Bone marrow aspirate smear.
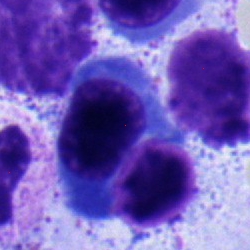

Q: Identify the cell.
A: This is a nucleated red blood cell.